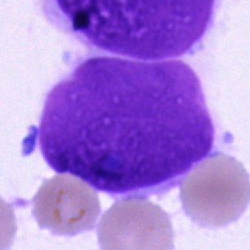

Q: What is shown here?
A: Artifact.